Bone marrow aspirate smear — 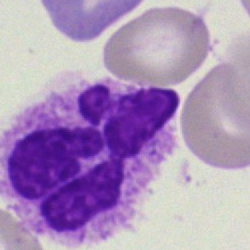

The cell shown is an artifact.